Bone marrow smear; 40× oil immersion: 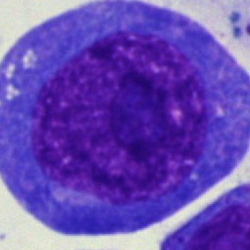
Cell = blast cell.